Bone marrow smear. 40× oil immersion. MGG-stained:
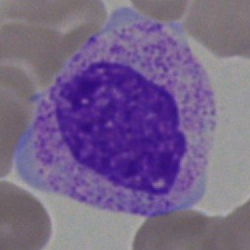Q: Identify the cell.
A: It is a myelocyte.